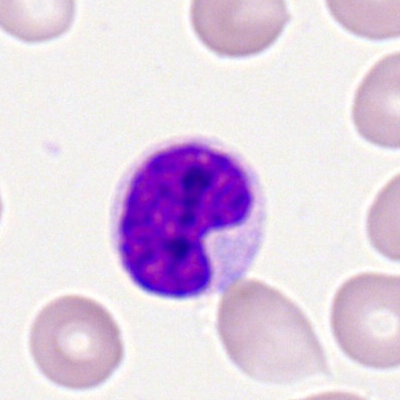

Cell type — typical lymphocyte.